Bone marrow smear.
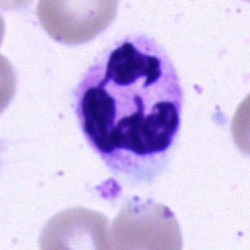 Polymorphonuclear neutrophil.